Bone marrow aspirate smear. 250 by 250 pixels — 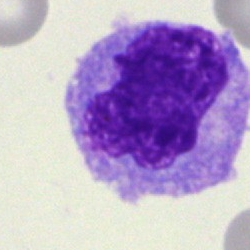Cell type: monocyte.